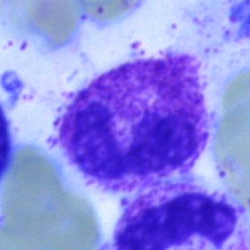
Morphology — segmented neutrophil.